Single-cell crop. Bone marrow smear
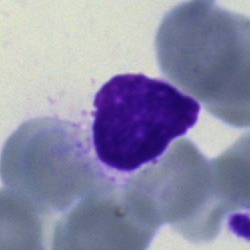

The cell shown is an artefact.